Bone marrow aspirate smear
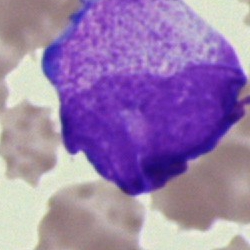

Cell — myelocyte.